Bone marrow smear — 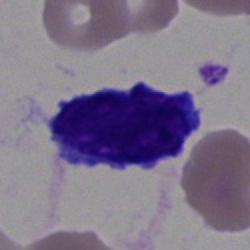 Cell type — blast cell.